Bone marrow smear: 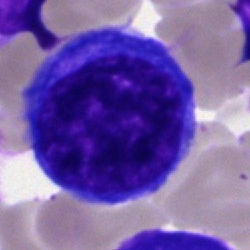
Impression → nucleated red blood cell.